Bone marrow smear: 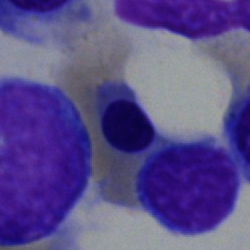
The cell is nucleated red cell.